Bone marrow aspirate smear:
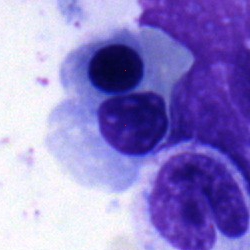Showing a nucleated red cell.